M8 digital microscope (Precipoint), 100× oil immersion · peripheral blood film
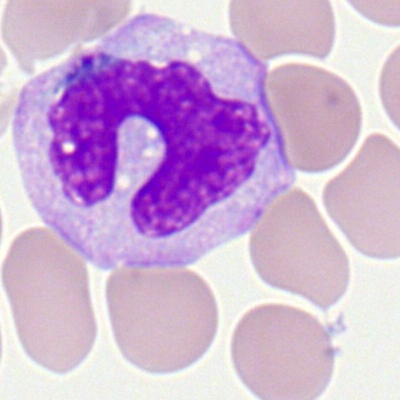

Cell = monocyte.